Bone marrow smear. MGG-stained.
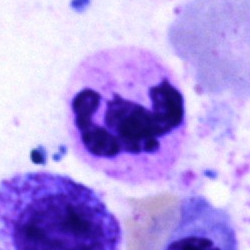Morphological class — polymorphonuclear neutrophil.